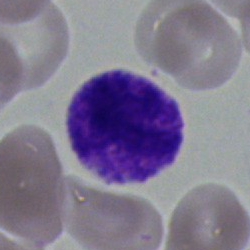
{"cell_type": "polymorphonuclear neutrophil"}